Bone marrow aspirate smear; May-Grünwald-Giemsa stain:
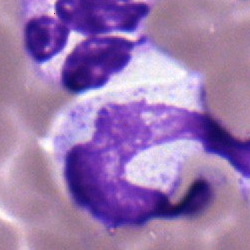Cell: polymorphonuclear neutrophil.